Brightfield, 100× oil-immersion objective · peripheral blood smear · cell of interest centered in the field:
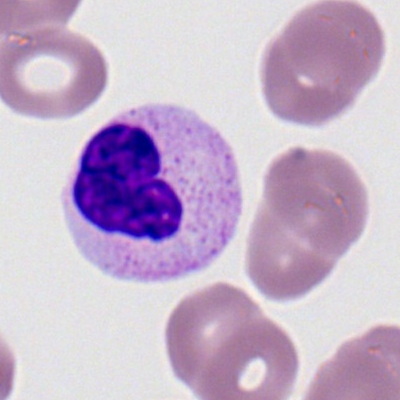 The morphological class is neutrophil (segmented).